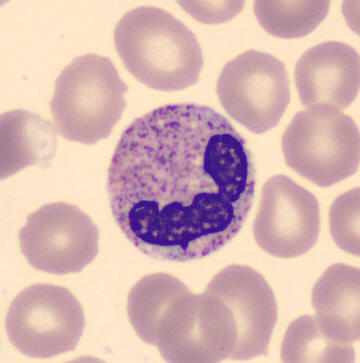

Image: 360 by 363 pixels · peripheral blood smear.

Band-form neutrophil.